Peripheral blood smear:
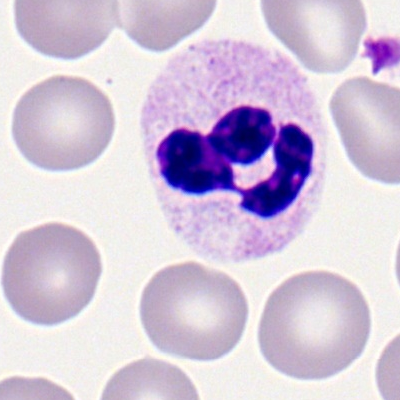

Impression — polymorphonuclear neutrophil.